May-Grünwald-Giemsa stain. Bone marrow smear
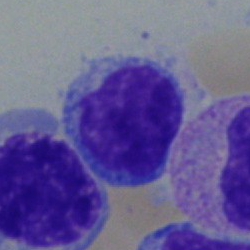
Classification — lymphocyte.